Bone marrow aspirate smear · Pappenheim-stained · 250 by 250 pixels — 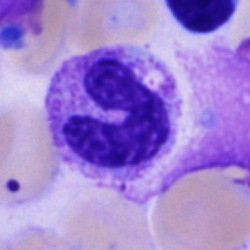Band neutrophil.